Bone marrow smear
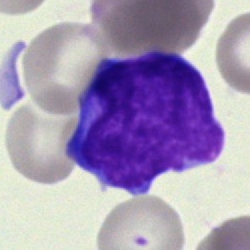Showing a blast.